Bone marrow aspirate smear.
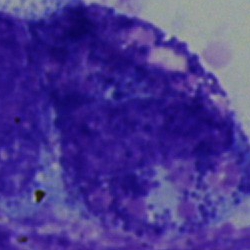

Classification — cell not matching the other categories.